Bone marrow smear:
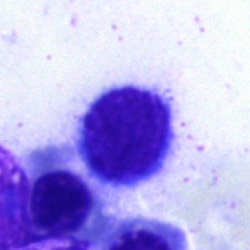

Specimen: bone marrow aspirate smear.
Classification: lymphocyte.
Lineage: lymphoid.